Bone marrow smear:
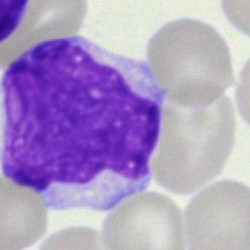

This is a blast.